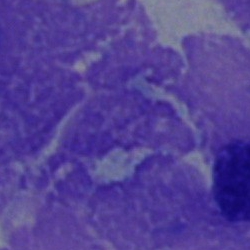

The morphological class is artifact.